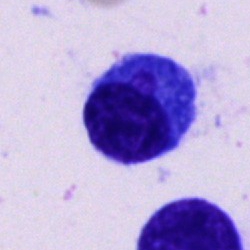 Classification: plasma cell.